250×250; bone marrow aspirate smear
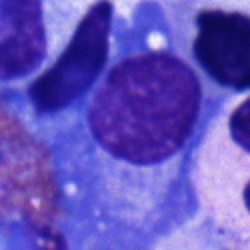Showing a plasma cell.